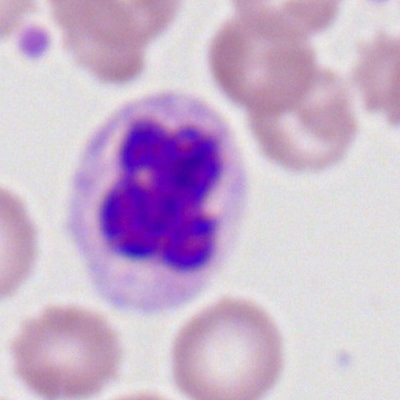

Segmented neutrophil.